40× objective, oil immersion. Bone marrow smear:
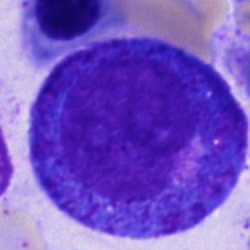

Morphology consistent with a promyelocyte.